Bone marrow smear; MGG-stained.
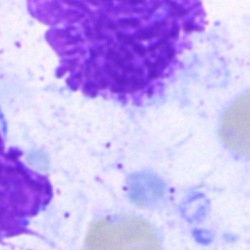
The cell shown is an artifact.